Bone marrow aspirate smear:
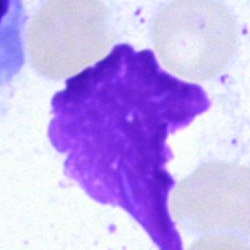Impression — artefact.